Bone marrow aspirate smear:
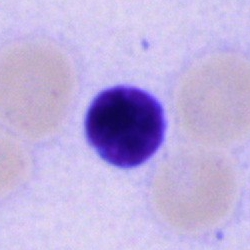 A lymphocyte.